Bone marrow aspirate smear. 250×250:
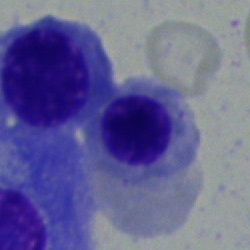 Nucleated red cell.